Bone marrow smear.
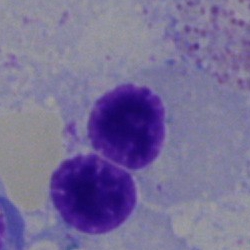

This is an erythroblast.